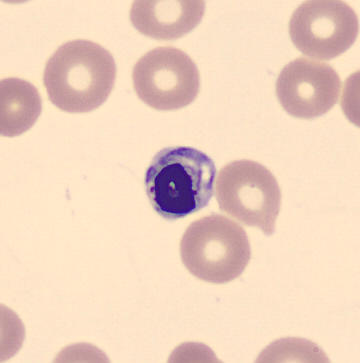

Showing a nucleated red cell.